Bone marrow smear: 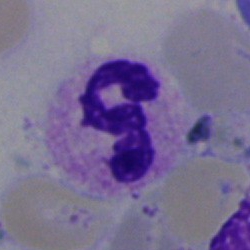 Classification — segmented neutrophil.